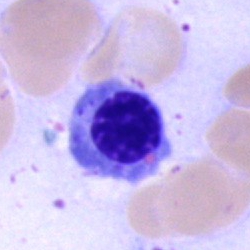 Q: Identify the cell.
A: Nucleated red blood cell.